Bone marrow smear.
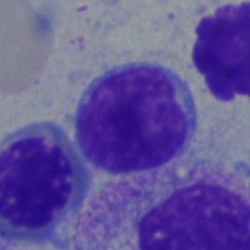Specimen: bone marrow smear.
Classification: lymphocyte.
Lineage: lymphoid.